Bone marrow smear — 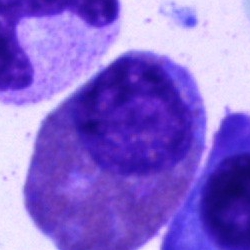Specimen: bone marrow aspirate smear.
Classification: eosinophil.